Bone marrow smear; field centered on one cell; 250×250
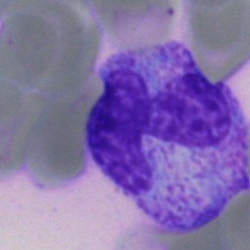

Morphology → segmented neutrophil.